Bone marrow smear
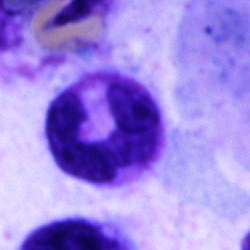 This is a segmented neutrophil.